Bone marrow smear; Pappenheim-stained; 250 by 250 pixels: 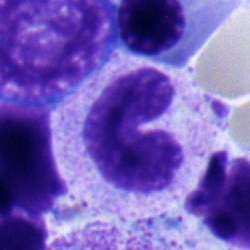 Q: What is shown here?
A: This is a band-form neutrophil.